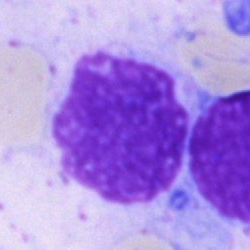Specimen: bone marrow smear.
Classification: artifact.